Bone marrow aspirate smear
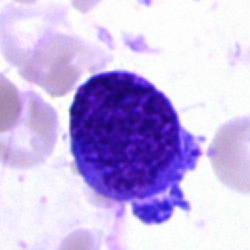This is a blast.